Cropped around one cell · 250×250 px · bone marrow smear
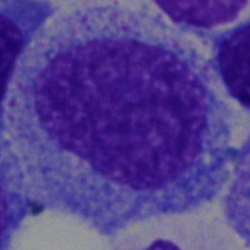Cell: progranulocyte.